Peripheral blood film. Field centered on one cell:
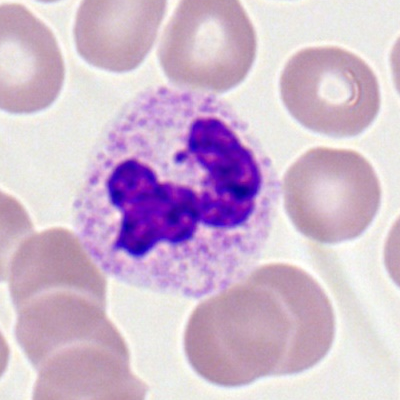 Q: What type of cell is this?
A: It is a segmented neutrophil.